Bone marrow aspirate smear:
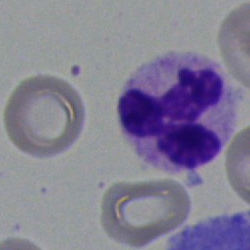
Specimen: bone marrow aspirate smear.
Cell: segmented neutrophil.